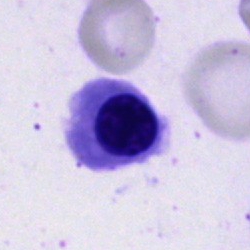Impression → erythroblast.